Brightfield microscopy, 40× oil immersion; bone marrow aspirate smear
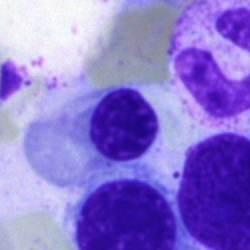
{"cell_type": "normoblast", "lineage": "erythroid"}